Bone marrow aspirate smear: 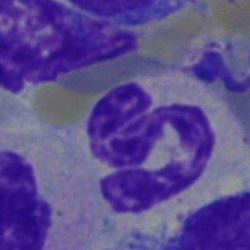 A polymorphonuclear neutrophil.